Bone marrow aspirate smear: 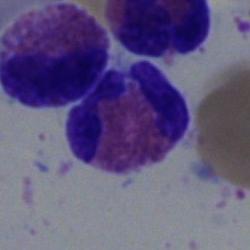Cell type: eosinophilic granulocyte.